Bone marrow aspirate smear. Image size 250×250:
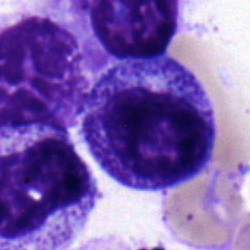

Cell: myelocyte.